Peripheral blood smear.
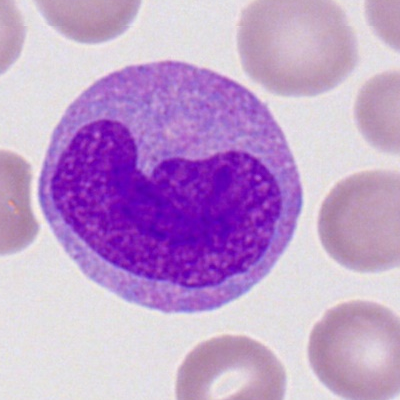Q: Identify the cell.
A: This is a monocyte.